Image size 250×250 · bone marrow smear
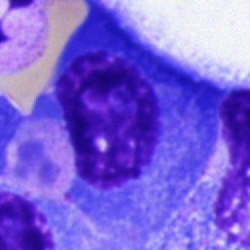
Cell at the center identified as a plasmacyte.